Peripheral blood smear. 400 by 400 pixels. 100× oil immersion, 14.14 px/µm:
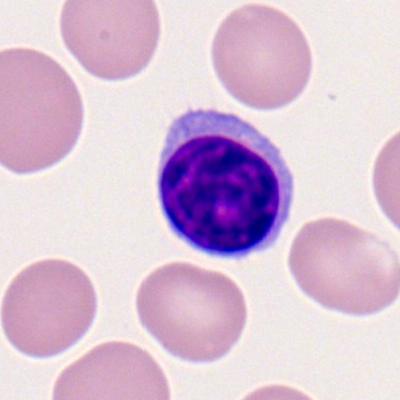Q: What cell is this?
A: Typical lymphocyte.